Bone marrow smear.
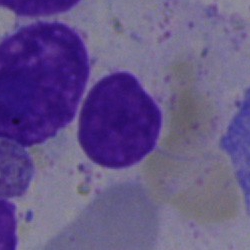 The cell shown is a lymphocyte.